Brightfield, 40× oil-immersion objective · bone marrow smear · Pappenheim-stained:
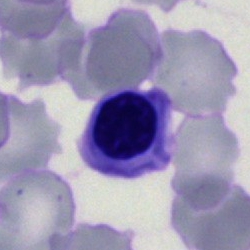 The classification is erythroblast.